Bone marrow aspirate smear.
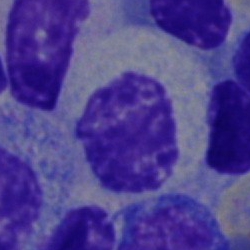A myelocyte.